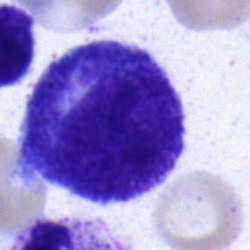The classification is progranulocyte.